May-Grünwald-Giemsa/Pappenheim stain; bone marrow smear:
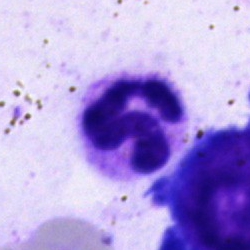

Cell: neutrophil (segmented).